Cropped around one cell. Bone marrow aspirate smear — 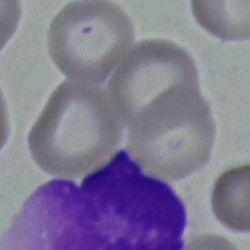
Specimen: bone marrow aspirate smear.
Morphological class: artifact.